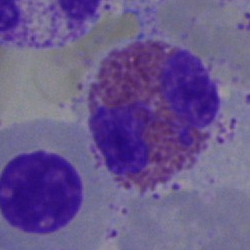
Specimen: bone marrow aspirate smear.
Classification: eosinophil.
Lineage: myeloid.